Bone marrow aspirate smear:
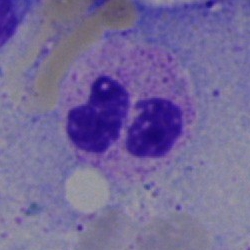 {"cell_type": "neutrophil (segmented)", "lineage": "myeloid"}